Bone marrow smear.
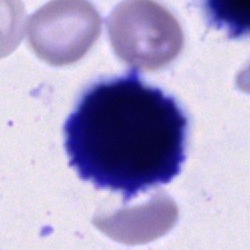
Classification: unidentifiable cell.